Bone marrow aspirate smear.
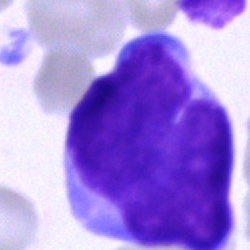

Q: Which cell type is shown here?
A: It is a blast.